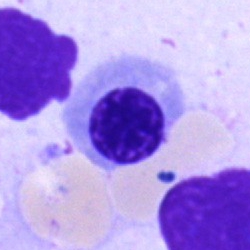 Specimen: bone marrow aspirate smear.
Cell type: nucleated red blood cell.
Lineage: erythroid.